Bone marrow aspirate smear:
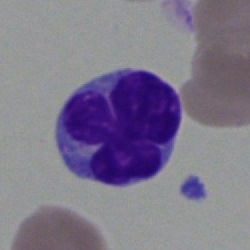 The classification is lymphocyte.